Bone marrow aspirate smear.
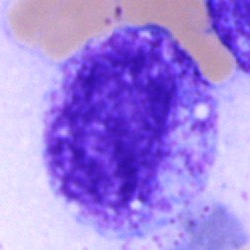

Progranulocyte.